Bone marrow smear — 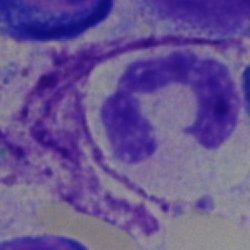 This is a neutrophil (segmented).